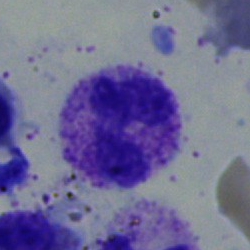Showing a segmented neutrophil.